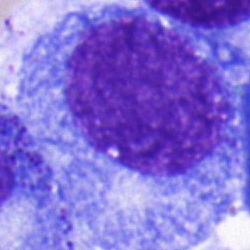 {"cell_type": "promyelocyte", "lineage": "myeloid"}